250×250 · bone marrow smear:
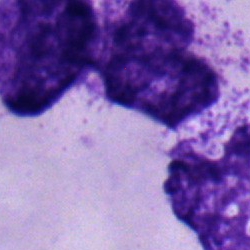

A segmented neutrophil.